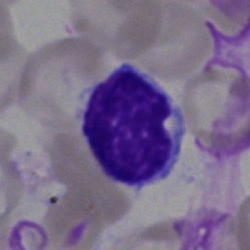

Morphology consistent with a lymphocyte.